Peripheral blood film
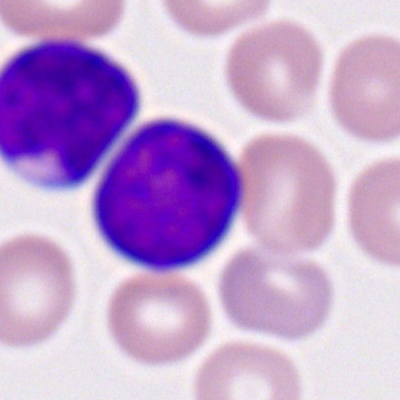Morphology consistent with a myeloblast.